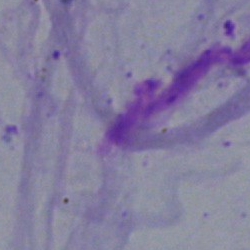 An artifact.